Bone marrow aspirate smear. Brightfield, 40× oil-immersion objective.
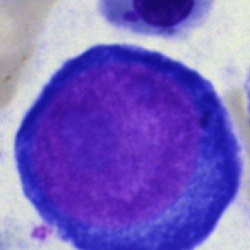

Impression → proerythroblast.